250×250 px; bone marrow aspirate smear:
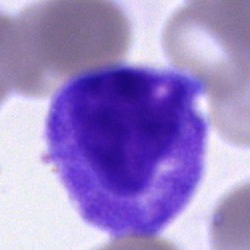
Specimen: bone marrow smear.
Morphological class: myelocyte.
Lineage: myeloid.